Bone marrow smear; brightfield microscopy, 40× oil immersion; 250×250 px: 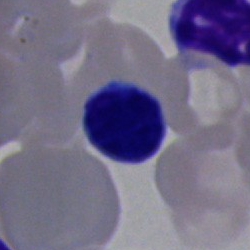Morphological class: lymphocyte.